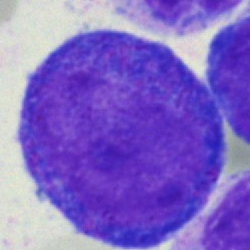 Impression → promyelocyte.